Bone marrow aspirate smear · Pappenheim-stained: 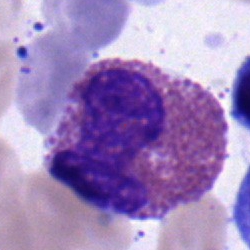

Q: What is the morphological classification of this cell?
A: Eosinophilic granulocyte.